Bone marrow aspirate smear:
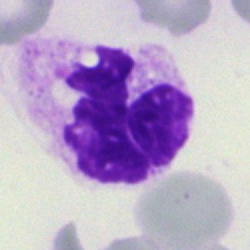

Cell at the center identified as a neutrophil (segmented).